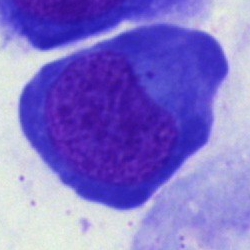Bone marrow smear showing a proerythroblast.